Bone marrow smear:
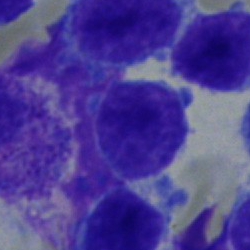 Q: What type of cell is this?
A: It is a lymphocyte.